Bone marrow aspirate smear
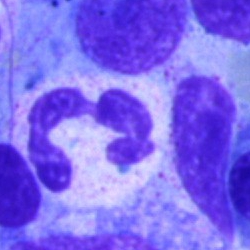Impression — neutrophil (segmented).